Bone marrow aspirate smear · May-Grünwald-Giemsa stain — 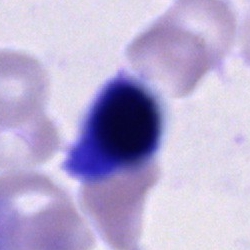 Unidentifiable cell.